Peripheral blood film. 100× oil immersion, 14.14 px/µm
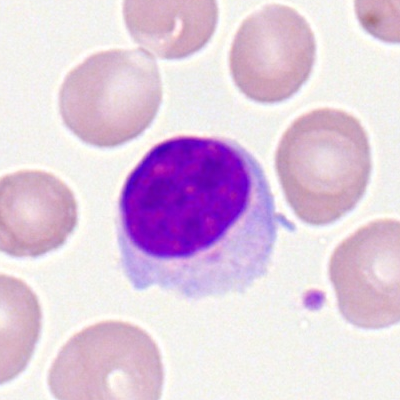This is a typical lymphocyte.